Bone marrow smear · single-cell crop: 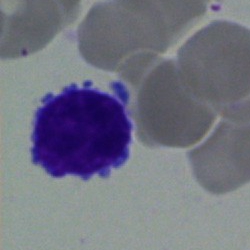A lymphocyte.